Bone marrow smear: 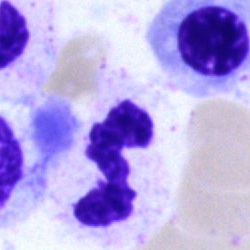
Q: What is shown here?
A: This is a polymorphonuclear neutrophil.